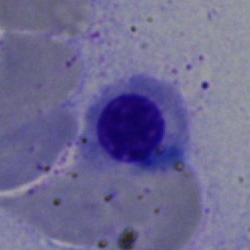 Morphology consistent with a nucleated red cell.